Bone marrow smear · cell of interest centered in the field
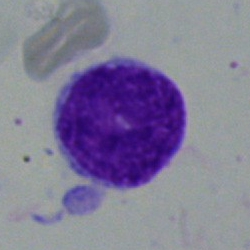 The cell is lymphocyte.